Peripheral blood smear: 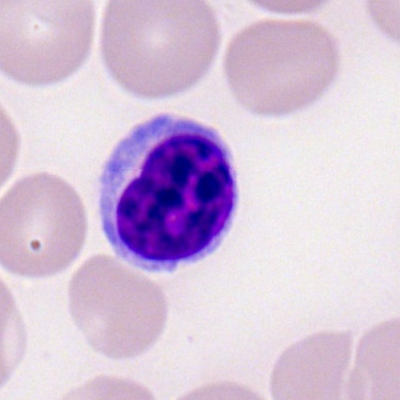Specimen: peripheral blood smear.
Cell: lymphocyte.
Lineage: lymphoid.